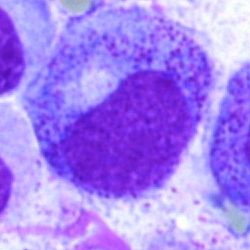Specimen: bone marrow aspirate smear.
Cell type: myelocyte.